Bone marrow smear.
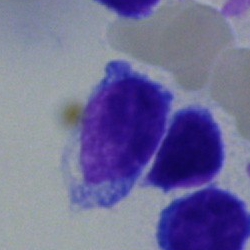 Lymphocyte.